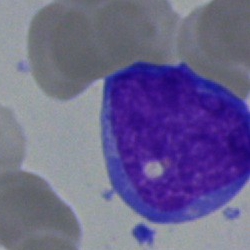

Specimen: bone marrow aspirate smear.
Classification: blast.